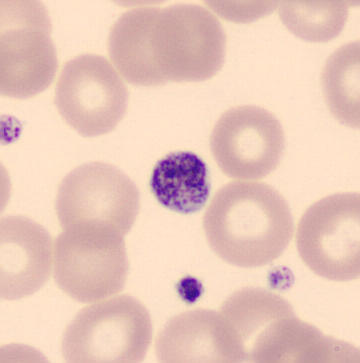 Image: Peripheral blood film. May-Grünwald-Giemsa-stained.
Classification = thrombocyte.